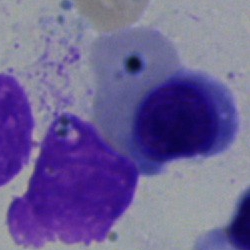
Q: Which cell type is shown here?
A: Erythroblast.